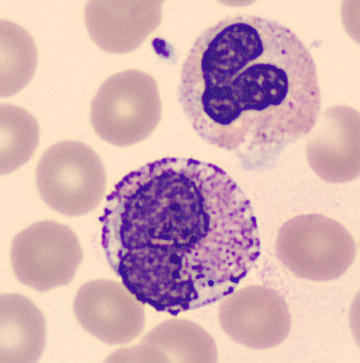 Peripheral blood smear. Q: What is shown here?
A: A basophil.